Bone marrow smear
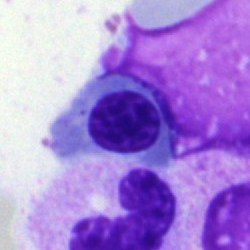 Specimen: bone marrow smear.
Cell: erythroblast.
Lineage: erythroid.